Bone marrow smear. Image size 250×250.
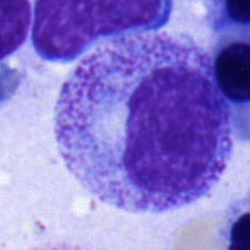

Cell = metamyelocyte.